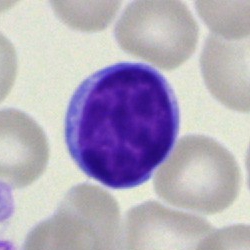

A lymphocyte.